Brightfield, 40× oil-immersion objective. Bone marrow smear: 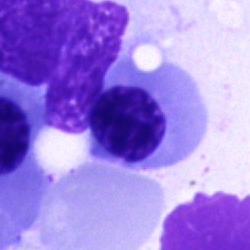 Q: What type of cell is this?
A: Nucleated red cell.